Bone marrow aspirate smear — 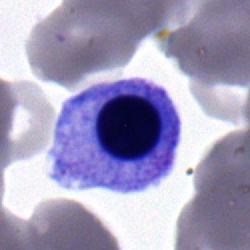Specimen: bone marrow smear.
Morphological class: nucleated red cell.